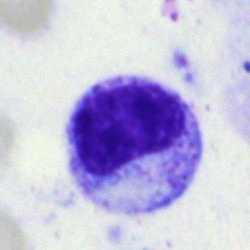
Cell type: myelocyte.